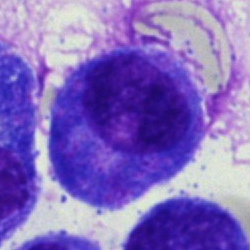Specimen: bone marrow aspirate smear.
Classification: promyelocyte.
Lineage: myeloid.